Bone marrow smear:
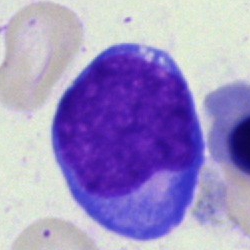 Impression → blast cell.